Bone marrow aspirate smear; brightfield microscopy, 40× oil immersion: 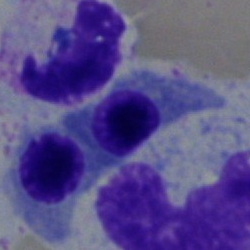

A nucleated red cell.